Cell of interest centered in the field · bone marrow aspirate smear · MGG-stained
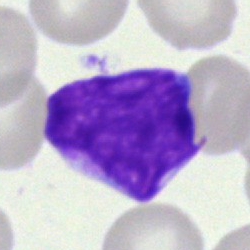 Cell type — blast.